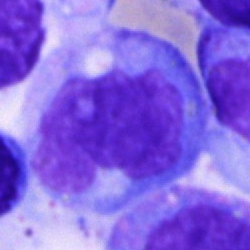
Specimen: bone marrow aspirate smear.
Classification: monocyte.